Bone marrow aspirate smear: 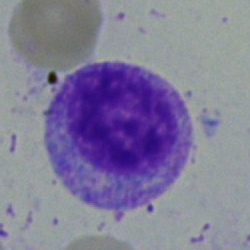

Morphology → myelocyte.